Field centered on one cell · peripheral blood smear
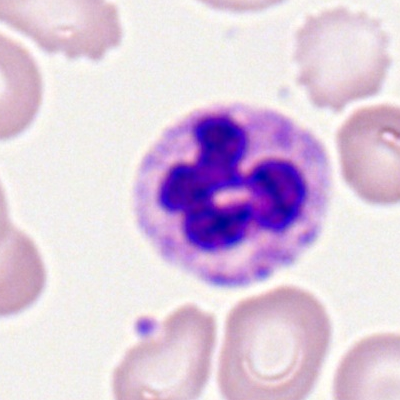

Q: What is the morphological classification of this cell?
A: This is a polymorphonuclear neutrophil.